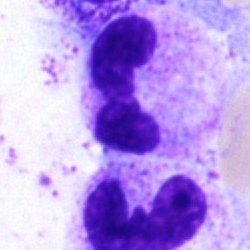Q: What is shown here?
A: This is a neutrophil (segmented).